Bone marrow smear; 250 by 250 pixels
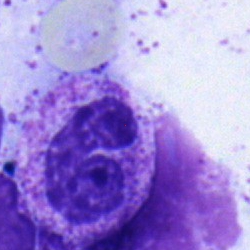Morphology consistent with a band-form neutrophil.